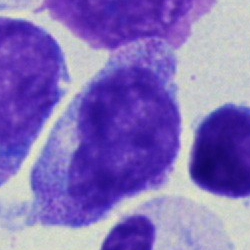 Specimen: bone marrow aspirate smear.
Morphological class: myelocyte.
Lineage: myeloid.